Peripheral blood smear; Romanowsky-type stain; 400 by 400 pixels — 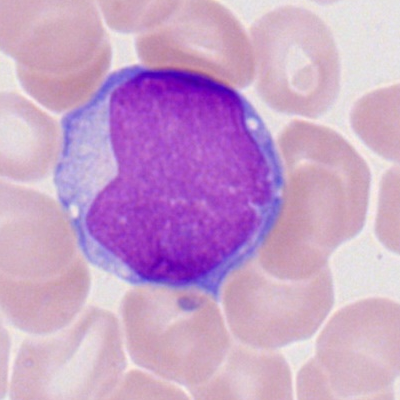

Q: Which cell type is shown here?
A: Myeloblast.